Bone marrow aspirate smear
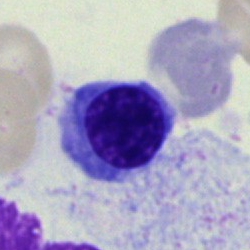
Specimen: bone marrow aspirate smear.
Classification: nucleated red cell.